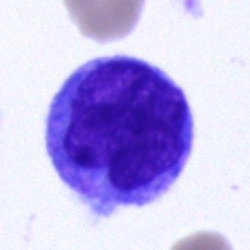 A blast.